Cropped around one cell · bone marrow aspirate smear — 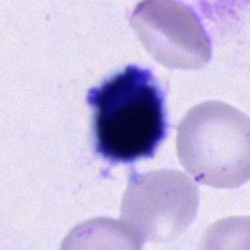 Unidentifiable cell.